Bone marrow aspirate smear.
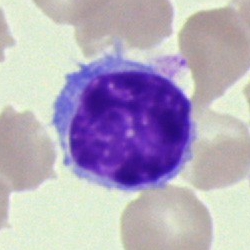

Classification — lymphocyte.